Brightfield microscopy, 40× oil immersion. Bone marrow aspirate smear — 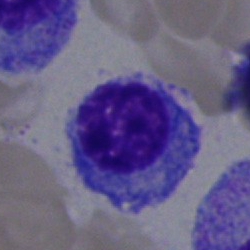
Classification: plasma cell.